May-Grünwald-Giemsa stain. Bone marrow aspirate smear:
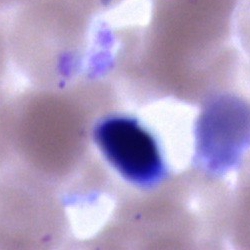 Unidentifiable cell.